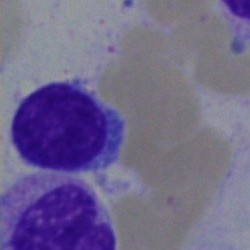Morphology → lymphocyte.